Bone marrow aspirate smear
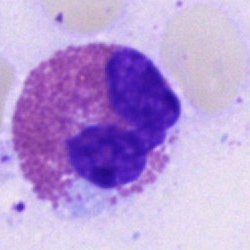 Cell — eosinophil.